Bone marrow aspirate smear
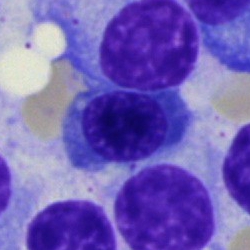{"cell_type": "normoblast", "lineage": "erythroid"}